Bone marrow aspirate smear: 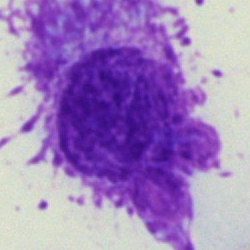An artefact.